Peripheral blood smear — 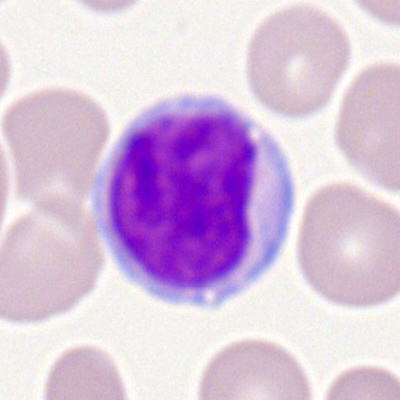 This is a lymphocyte.